Peripheral blood smear
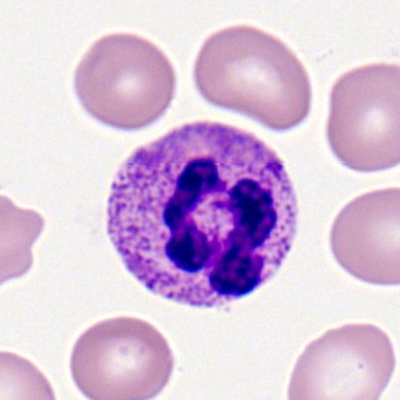The cell is segmented neutrophil.